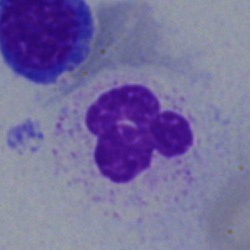 The cell shown is a segmented neutrophil.